Brightfield microscopy, 40× oil immersion; bone marrow aspirate smear; 250×250 px: 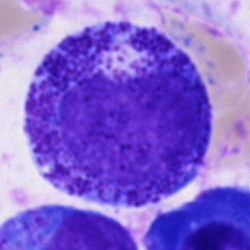Morphology consistent with a progranulocyte.